Bone marrow smear.
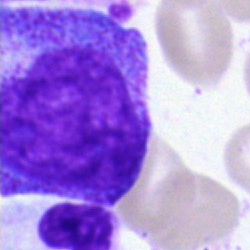

Promyelocyte.